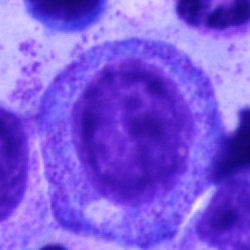Specimen: bone marrow smear.
Cell: promyelocyte.
Lineage: myeloid.